Cell of interest centered in the field; bone marrow aspirate smear; brightfield, 40× oil-immersion objective:
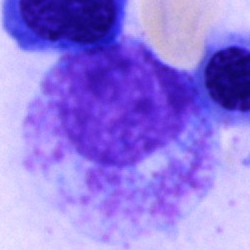

Morphology consistent with a promyelocyte.